40× oil immersion. Bone marrow smear. 250×250 px — 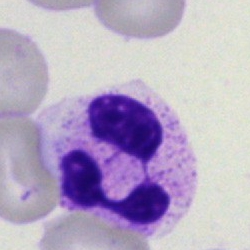Polymorphonuclear neutrophil.